Bone marrow smear: 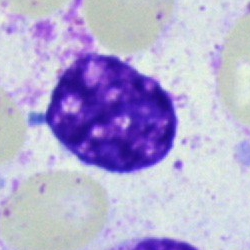
Specimen: bone marrow smear.
Morphological class: artefact.